May-Grünwald-Giemsa/Pappenheim stain. Bone marrow aspirate smear. Brightfield microscopy, 40× oil immersion:
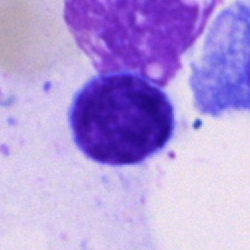

Specimen: bone marrow smear.
Cell: lymphocyte.
Lineage: lymphoid.